Bone marrow smear:
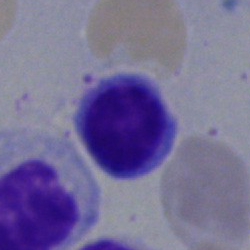

Cell = lymphocyte.